Brightfield microscopy, 40× oil immersion. Bone marrow aspirate smear — 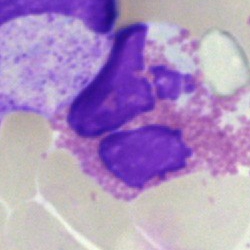
Morphological class — eosinophil.